Bone marrow aspirate smear:
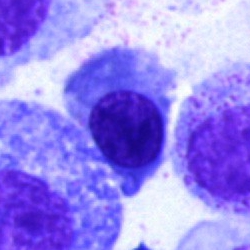
Specimen: bone marrow smear.
Cell type: erythroblast.